Bone marrow aspirate smear:
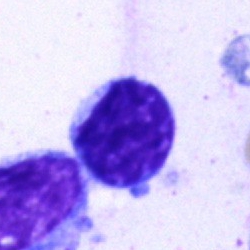 Morphology — lymphocyte.